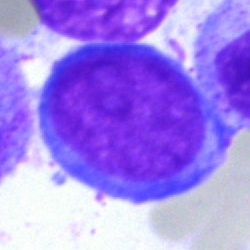
Bone marrow smear showing a pronormoblast.